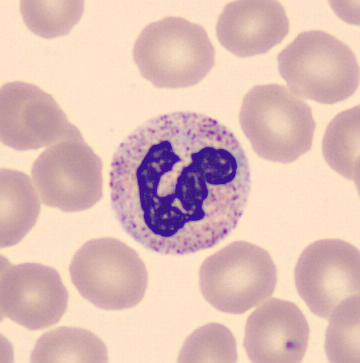Morphological class — segmented neutrophil.